Field centered on one cell; MGG-stained; bone marrow smear
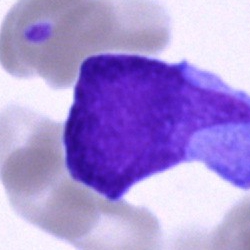

This is a blast.